Brightfield, 40× oil-immersion objective · bone marrow aspirate smear
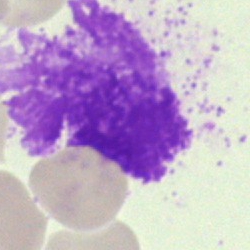
Specimen: bone marrow smear.
Classification: artifact.